Bone marrow smear
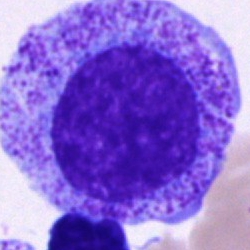

Impression → promyelocyte.